Bone marrow smear.
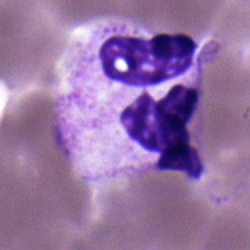
Specimen: bone marrow aspirate smear.
Cell type: neutrophil (segmented).
Lineage: myeloid.